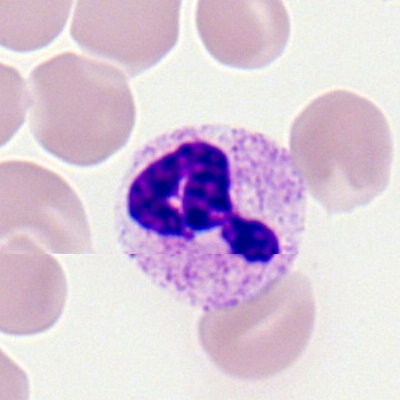
Showing a polymorphonuclear neutrophil.